Bone marrow smear: 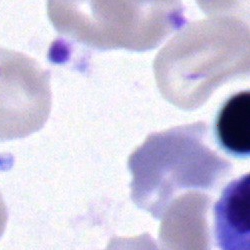
Specimen: bone marrow aspirate smear.
Classification: lymphocyte.
Lineage: lymphoid.